Bone marrow smear. 250×250. Brightfield microscopy, 40× oil immersion — 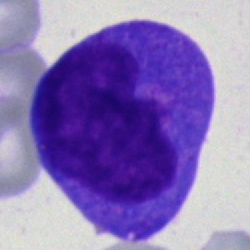 Q: What cell is this?
A: A monocyte.